Peripheral blood film · May-Grünwald-Giemsa-stained: 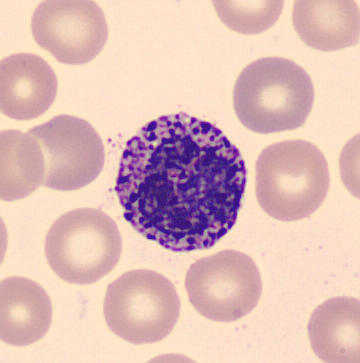
Basophilic granulocyte.